Peripheral blood smear: 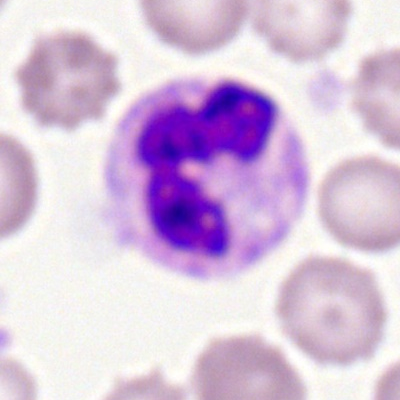 This is a neutrophil (segmented).